MGG-stained · bone marrow smear.
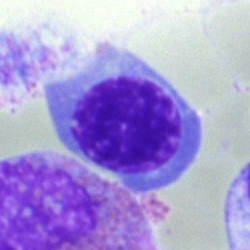 Classification — normoblast.